Brightfield, 40× oil-immersion objective · bone marrow smear — 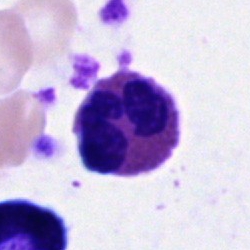
Morphological class = eosinophil.